Single-cell crop; 40× oil immersion; bone marrow smear.
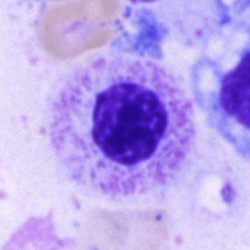

Morphology consistent with a myelocyte.